Bone marrow aspirate smear
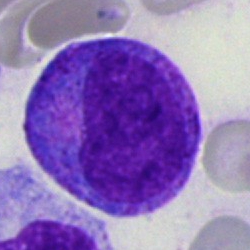 Promyelocyte.